Bone marrow smear. Cropped around one cell: 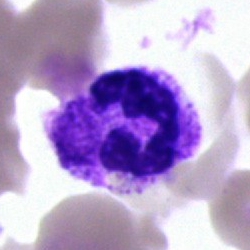{"cell_type": "neutrophil (segmented)", "lineage": "myeloid"}